Peripheral blood smear — 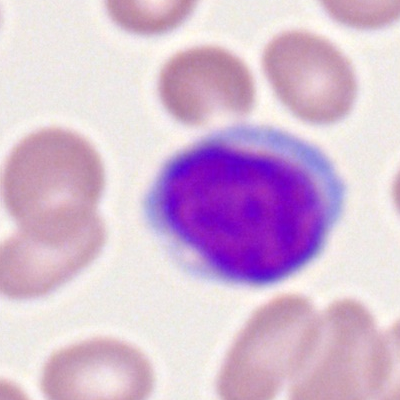The cell shown is a typical lymphocyte.